M8 digital microscope (Precipoint), 100× oil immersion · peripheral blood smear · Romanowsky-stained — 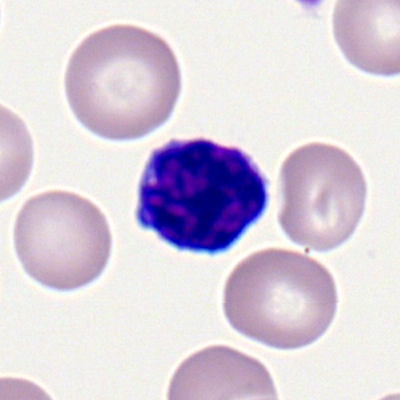

{"cell_type": "typical lymphocyte"}